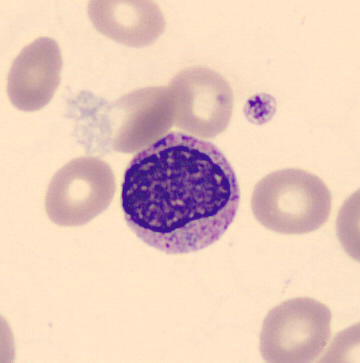
Specimen: peripheral blood film.
Cell type: metamyelocyte.
Lineage: myeloid.